Bone marrow smear. 40× objective, oil immersion:
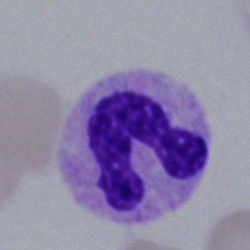
Impression — segmented neutrophil.